40× oil immersion. 250×250. Bone marrow aspirate smear: 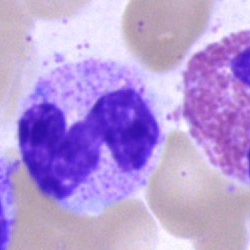
Cell = polymorphonuclear neutrophil.